250 by 250 pixels · bone marrow aspirate smear
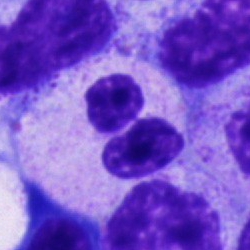 The cell type is segmented neutrophil.